Cell of interest centered in the field · MGG-stained · bone marrow smear:
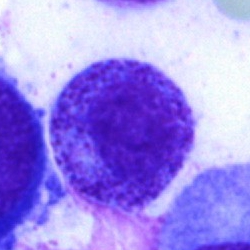

Impression → myelocyte.